MGG-stained · 40× oil immersion · bone marrow aspirate smear.
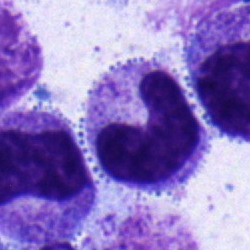
Q: What type of cell is this?
A: This is a stab cell.